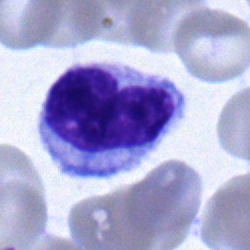

Single-cell crop from a bone marrow smear: metamyelocyte.